Bone marrow smear; Pappenheim-stained
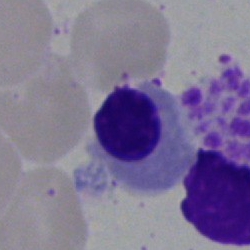
Showing a nucleated red blood cell.